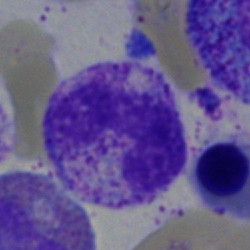Bone marrow smear showing a stab cell.